250×250 px; 40× objective, oil immersion; bone marrow aspirate smear: 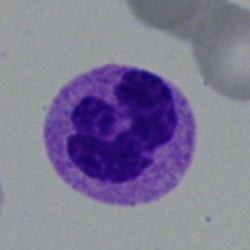 The cell shown is a polymorphonuclear neutrophil.